Bone marrow aspirate smear.
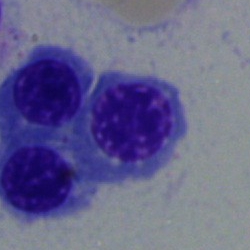Specimen: bone marrow smear.
Morphological class: normoblast.